Peripheral blood film — 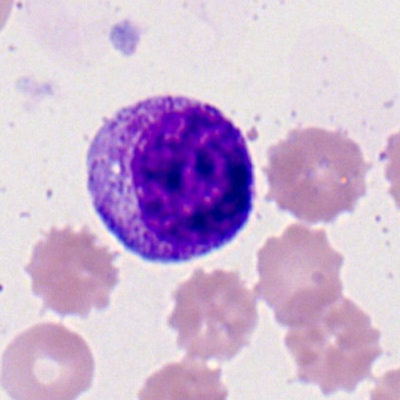
A myelocyte.